Bone marrow aspirate smear — 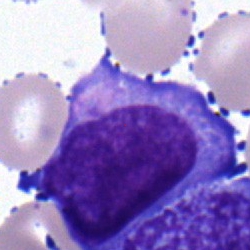
The cell shown is a lymphocyte.